250 by 250 pixels; bone marrow smear:
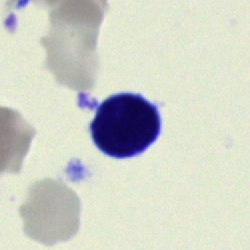 The cell shown is a lymphocyte.